Bone marrow aspirate smear · 250×250 — 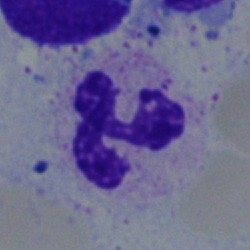 Classification — neutrophil (segmented).